Bone marrow smear. May-Grünwald-Giemsa/Pappenheim stain. 40× oil immersion: 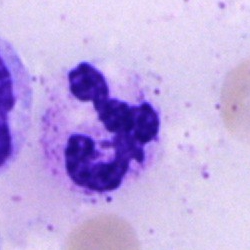

Morphological class: segmented neutrophil.